Bone marrow aspirate smear — 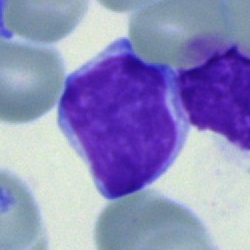

A lymphocyte.